250×250 · Pappenheim-stained · bone marrow smear:
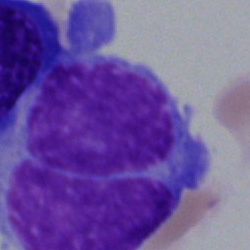

Q: What is shown here?
A: An artifact.